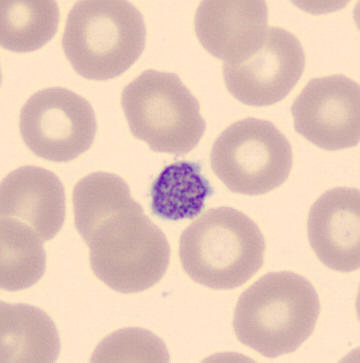
Morphological class — platelet (thrombocyte). Preparation: 360×363 px. Peripheral blood film. Automated cell imaging (CellaVision DM96).